Bone marrow aspirate smear; Pappenheim-stained
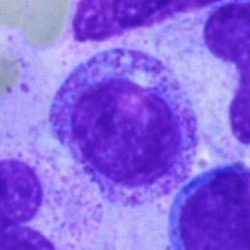
A myelocyte.